Bone marrow smear:
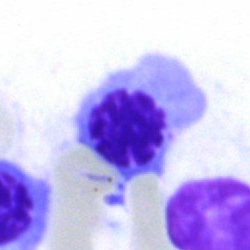Morphology consistent with an erythroblast.